Bone marrow aspirate smear; 40× oil immersion: 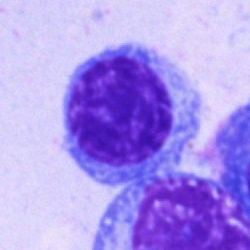Q: What type of cell is this?
A: Lymphocyte.